Bone marrow aspirate smear.
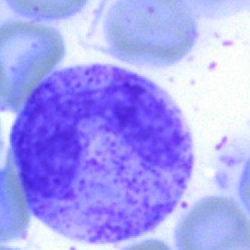

Cell at the center identified as a band neutrophil.